Bone marrow aspirate smear · Pappenheim-stained · 40× objective, oil immersion
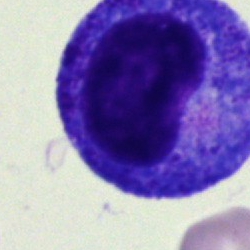 This is a promyelocyte.